Cell of interest centered in the field. 40× objective, oil immersion. Bone marrow aspirate smear.
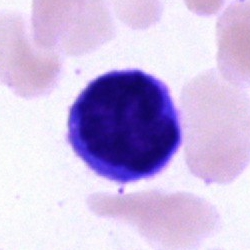
This is a lymphocyte.